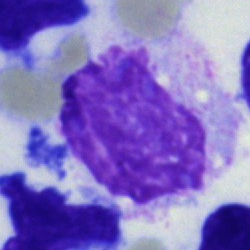
Showing an artifact.